Single-cell crop. Bone marrow aspirate smear — 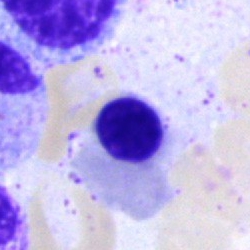 A normoblast.